Bone marrow smear: 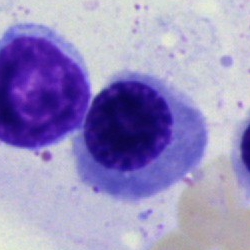Impression → normoblast.